Bone marrow aspirate smear:
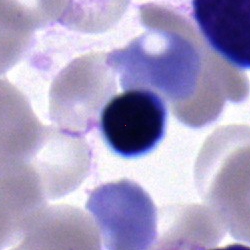Specimen: bone marrow aspirate smear.
Classification: lymphocyte.
Lineage: lymphoid.